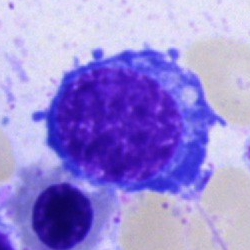
Q: What is shown here?
A: A nucleated red blood cell.